250×250. Bone marrow aspirate smear.
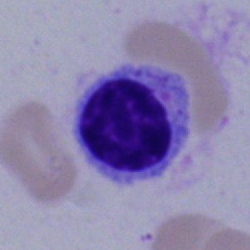
Cell type = unidentifiable cell.